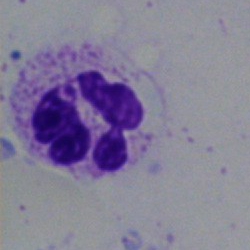
Q: Identify the cell.
A: This is a segmented neutrophil.